250 by 250 pixels · bone marrow smear
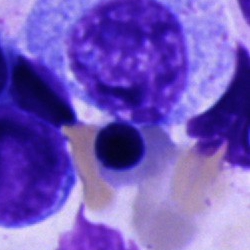

Specimen: bone marrow aspirate smear.
Cell type: unidentifiable cell.